Peripheral blood smear; M8 digital microscope (Precipoint), 100× oil immersion
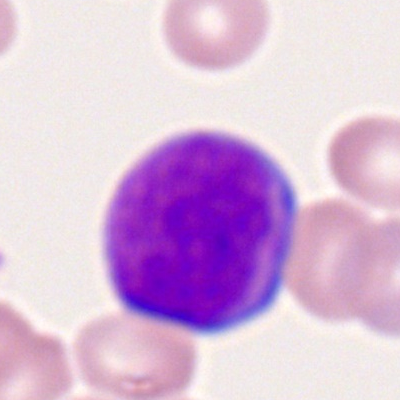Q: What type of cell is this?
A: A myeloblast.